Bone marrow aspirate smear:
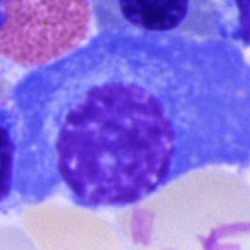
Impression — plasma cell.